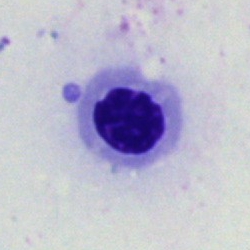
Bone marrow smear showing an erythroblast.